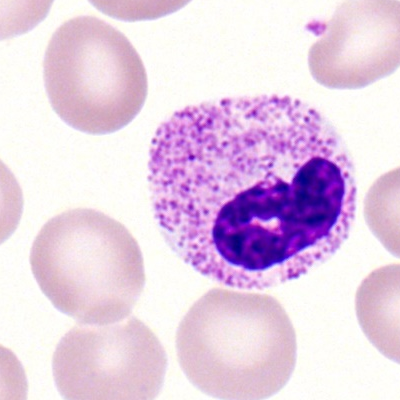
A segmented neutrophil on a peripheral blood smear.